Bone marrow aspirate smear · brightfield, 40× oil-immersion objective · Pappenheim-stained
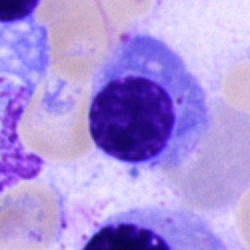
Morphological class: normoblast.